Bone marrow smear.
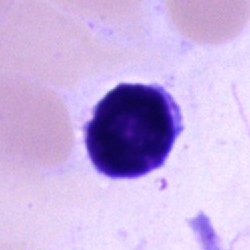

This is a lymphocyte.